Bone marrow aspirate smear
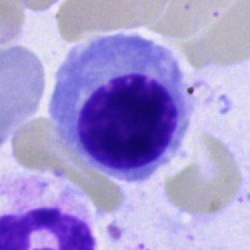
Morphology consistent with an erythroblast.